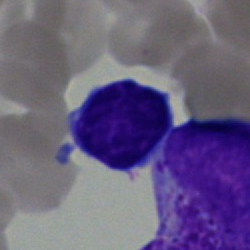

The cell shown is a lymphocyte.